Bone marrow aspirate smear · field centered on one cell.
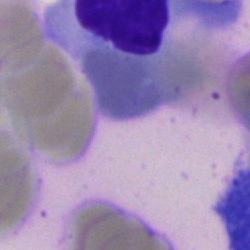 Showing an artifact.